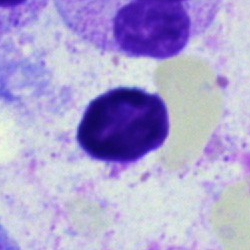

Cell: artefact.